Peripheral blood smear:
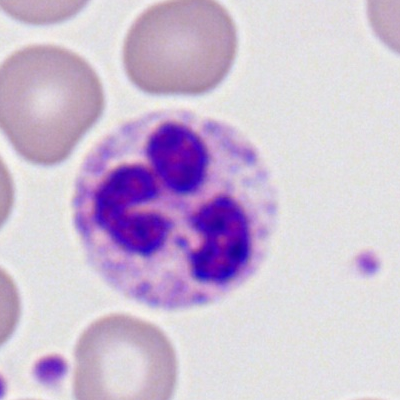Impression → polymorphonuclear neutrophil.